Brightfield microscopy, 40× oil immersion; bone marrow aspirate smear — 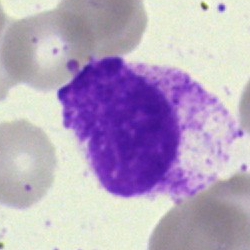 Cell — myelocyte.